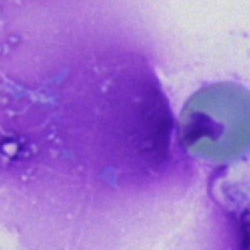

Cell type — artefact.